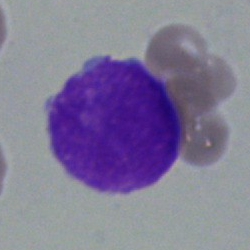

Specimen: bone marrow smear.
Cell type: blast cell.